Image size 250×250 · bone marrow aspirate smear — 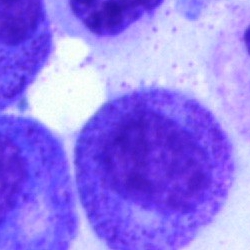Q: Identify the cell.
A: It is a myelocyte.